Bone marrow smear · 40× objective, oil immersion: 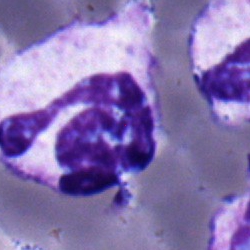Q: What cell is this?
A: A segmented neutrophil.